Cropped around one cell; Pappenheim-stained; bone marrow smear: 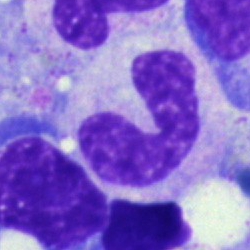
Morphological class = stab cell.